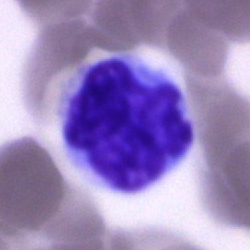
Lymphocyte.